Bone marrow smear: 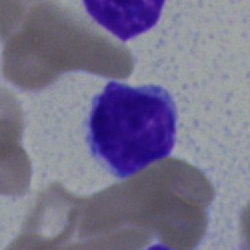
Morphology consistent with a lymphocyte.